Peripheral blood film — 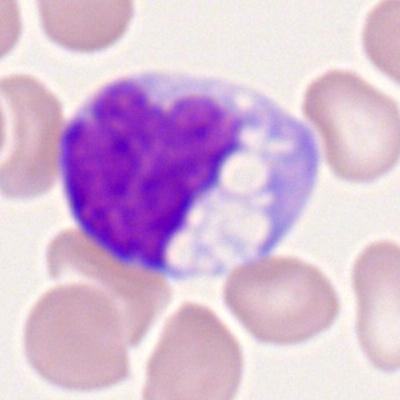
A monocyte.